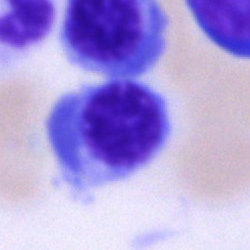

The cell is nucleated red cell.